Bone marrow aspirate smear:
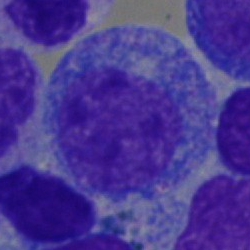

{"cell_type": "promyelocyte"}